Bone marrow smear — 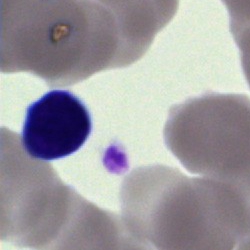 An unidentifiable cell.